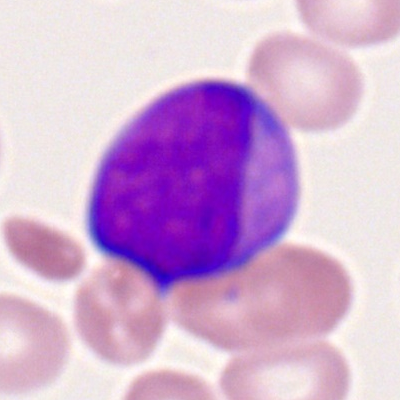 Impression — myeloblast.